May-Grünwald-Giemsa/Pappenheim stain; bone marrow aspirate smear — 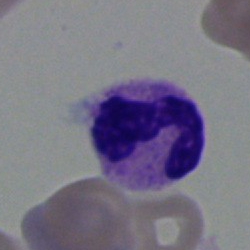

This is a neutrophil (segmented).